Bone marrow smear:
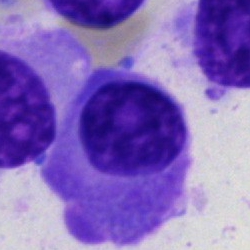Showing a plasma cell.